Bone marrow aspirate smear — 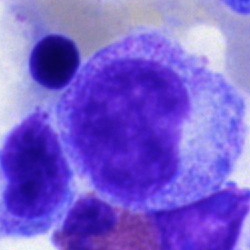
Showing a progranulocyte.